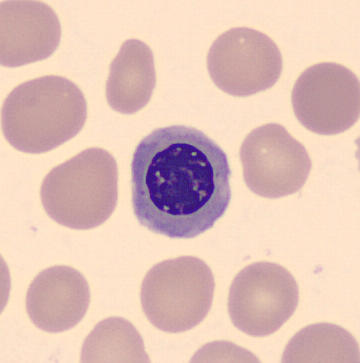
Specimen: peripheral blood smear.
Morphological class: erythroblast.